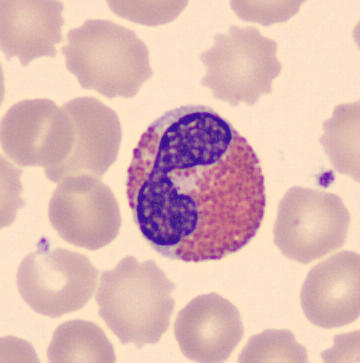Acquisition: Single-cell crop · peripheral blood film. Eosinophilic granulocyte.